Bone marrow smear; brightfield, 40× oil-immersion objective.
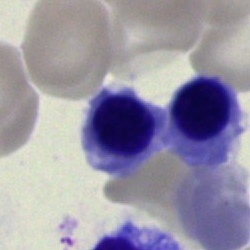 The cell shown is a normoblast.